Bone marrow smear:
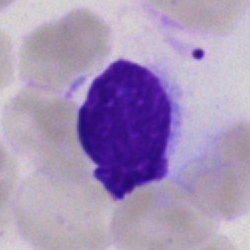 Cell type: artefact.